250×250. Bone marrow smear — 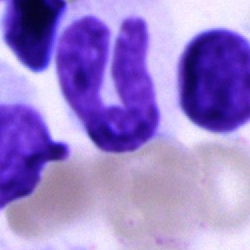 Showing a band-form neutrophil.